Bone marrow smear; brightfield microscopy, 40× oil immersion; single-cell crop:
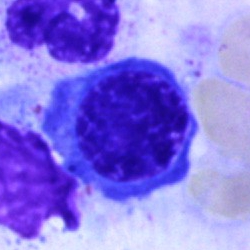

Impression — nucleated red blood cell.